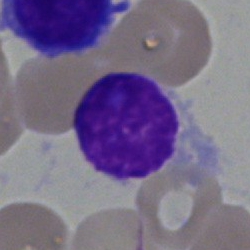
Cell at the center identified as a lymphocyte.